May-Grünwald-Giemsa/Pappenheim stain. Bone marrow smear. 40× objective, oil immersion.
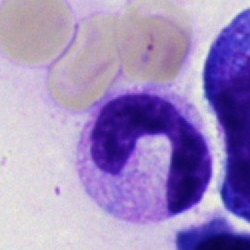Cell type: neutrophil (band).